Single-cell crop · brightfield microscopy, 40× oil immersion · bone marrow smear: 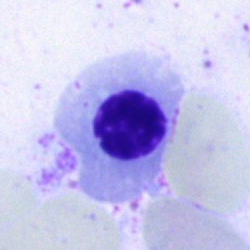 Q: Which cell type is shown here?
A: Nucleated red cell.